Bone marrow aspirate smear
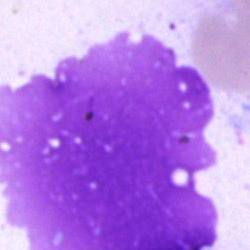 Morphological class = artefact.